Bone marrow smear.
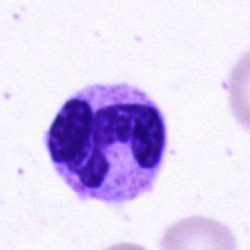 Impression — polymorphonuclear neutrophil.